Peripheral blood smear.
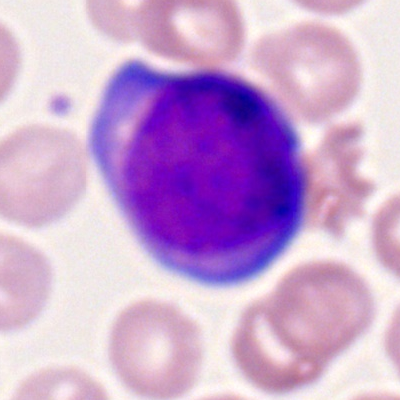Impression → myeloid blast.